Pappenheim-stained; brightfield, 40× oil-immersion objective; bone marrow aspirate smear:
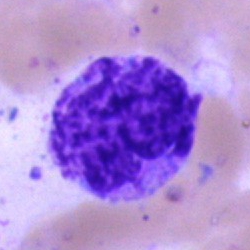Morphological class: artefact.